Bone marrow smear — 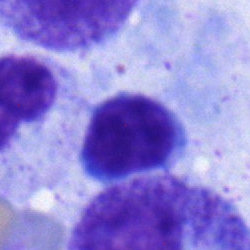 Cell = lymphocyte.